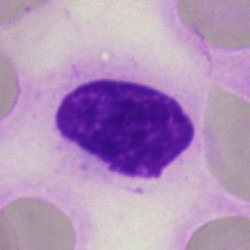

Cell type — artifact.